Field centered on one cell. Bone marrow smear — 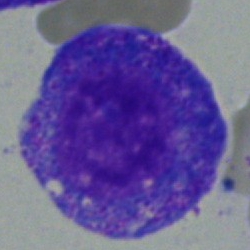 Morphological class: promyelocyte.